Bone marrow aspirate smear — 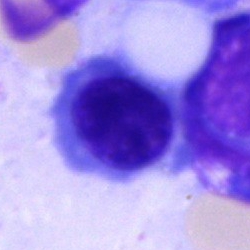
Classification = nucleated red cell.